Bone marrow aspirate smear: 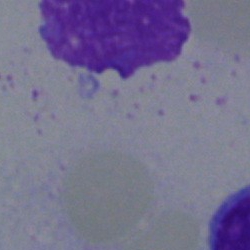
Classification: artifact.